Bone marrow smear — 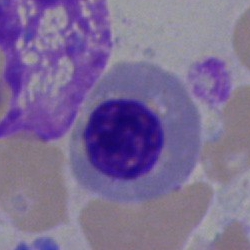
Morphology consistent with an erythroblast.